250 by 250 pixels · bone marrow aspirate smear — 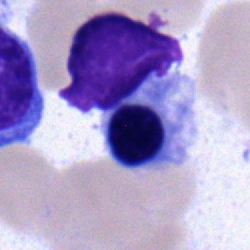
A normoblast.